Bone marrow aspirate smear:
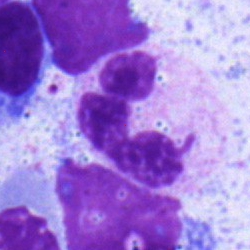
Morphology — segmented neutrophil.